Bone marrow smear: 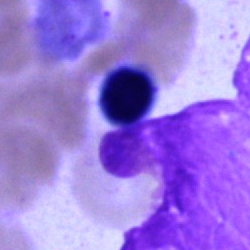

Impression — artefact.